Bone marrow aspirate smear — 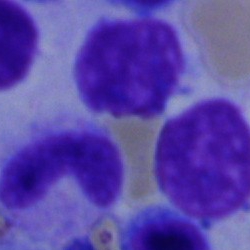
Stab cell.